Bone marrow smear:
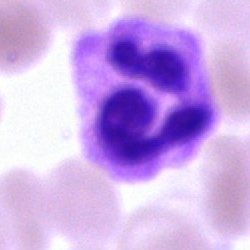
Morphology consistent with a polymorphonuclear neutrophil.